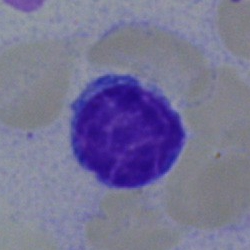 Q: Which cell type is shown here?
A: It is a lymphocyte.